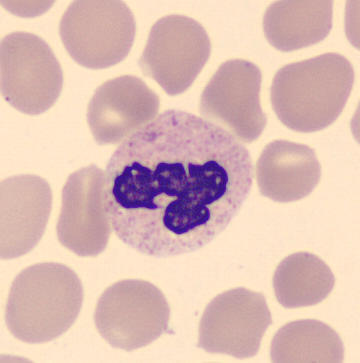Acquisition: Peripheral blood film. This is a segmented neutrophil.